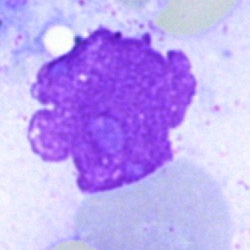

Q: What is shown here?
A: Artefact.